Peripheral blood smear — 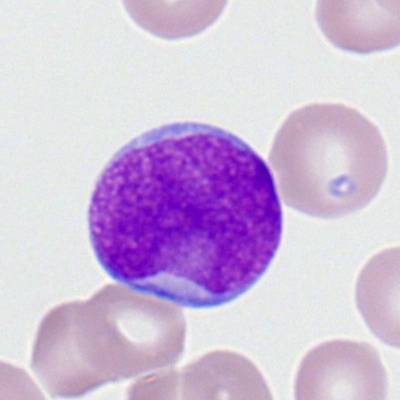
Myeloid blast.